May-Grünwald-Giemsa stain; brightfield microscopy, 40× oil immersion; bone marrow aspirate smear.
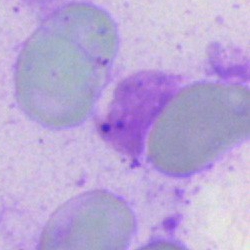
The cell type is artifact.